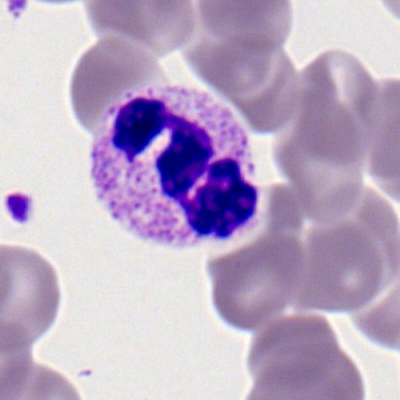
Morphology — neutrophil (segmented).